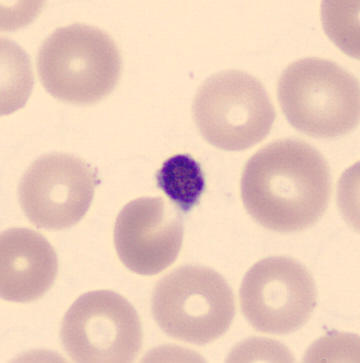
Specimen: peripheral blood film.
Classification: platelet (thrombocyte).